100× objective, oil immersion. Peripheral blood film. Cropped around one cell:
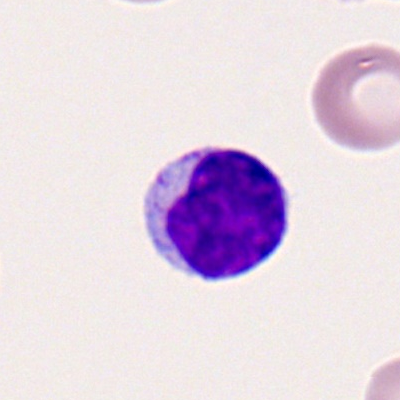

The cell shown is a typical lymphocyte.